Bone marrow aspirate smear.
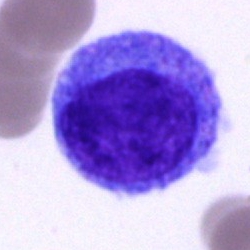

Cell type: blast.